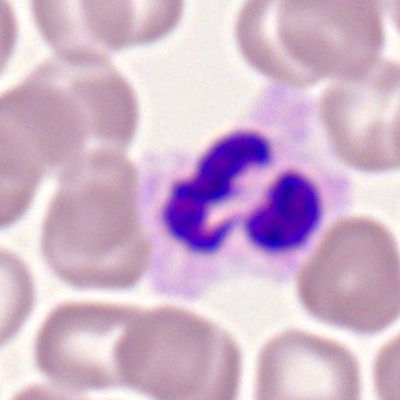

Classification — neutrophil (segmented).